40× oil immersion. 250×250 px. Bone marrow smear.
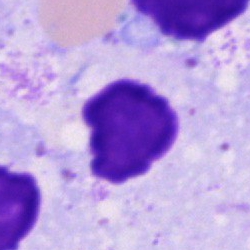 Q: What is shown here?
A: An artifact.